CellaVision DM96 digital cell image · peripheral blood film — 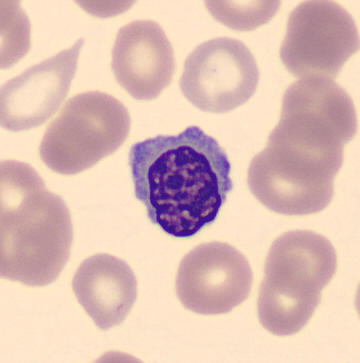

Cell type — nucleated red blood cell.